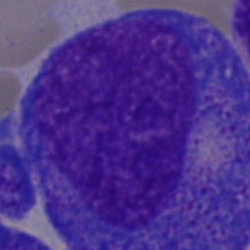 Bone marrow smear showing a progranulocyte.